Bone marrow smear · cropped around one cell — 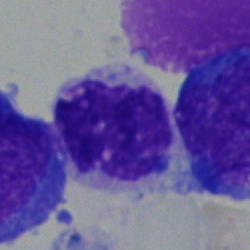 Specimen: bone marrow aspirate smear.
Cell: neutrophil (segmented).
Lineage: myeloid.